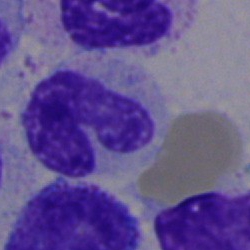 Specimen: bone marrow smear.
Cell type: band-form neutrophil.
Lineage: myeloid.